Bone marrow aspirate smear
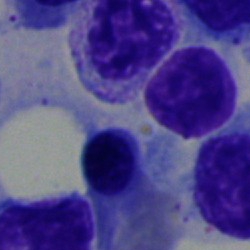

Q: What cell is this?
A: It is a nucleated red cell.